Bone marrow aspirate smear — 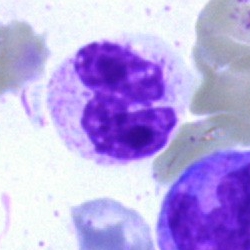Q: What type of cell is this?
A: A polymorphonuclear neutrophil.